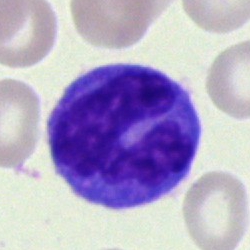Cell type = monocyte.